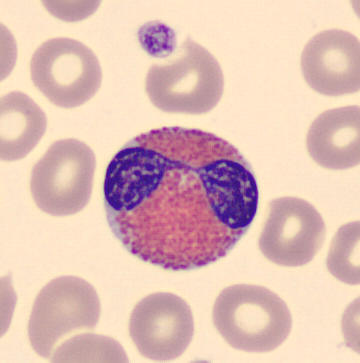

Cell — eosinophil.
Preparation: Cell of interest centered in the field. Peripheral blood smear.